Peripheral blood film; image size 400×400:
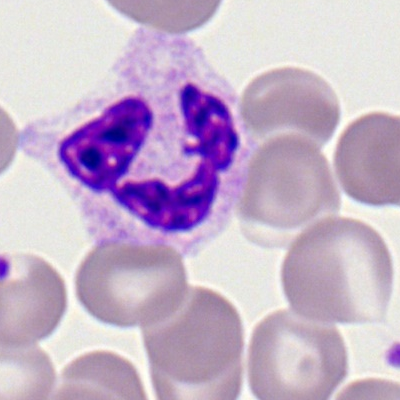

Morphological class: polymorphonuclear neutrophil.